MGG-stained · field centered on one cell · bone marrow smear:
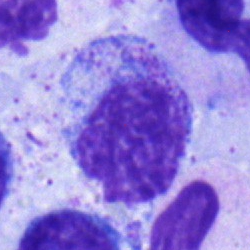This is a myelocyte.